Bone marrow smear. Cell of interest centered in the field. Pappenheim-stained — 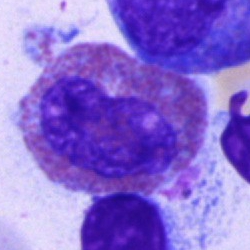

Specimen: bone marrow smear.
Cell type: eosinophil.
Lineage: myeloid.